Brightfield microscopy, 40× oil immersion · bone marrow smear.
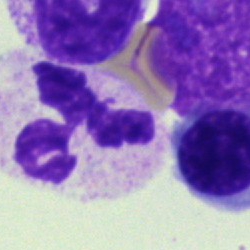 Morphology — segmented neutrophil.